Bone marrow aspirate smear: 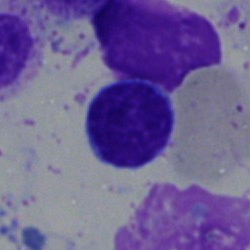 {"cell_type": "lymphocyte"}